Bone marrow smear: 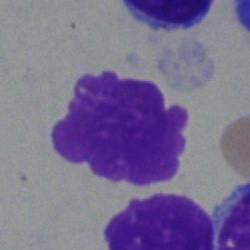

Specimen: bone marrow smear.
Cell: artifact.